Bone marrow smear. 250×250 px — 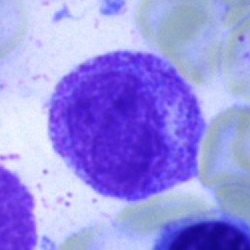
A myelocyte.